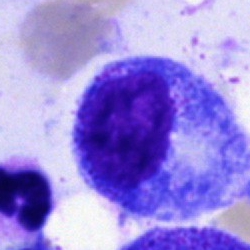 Classification: promyelocyte.